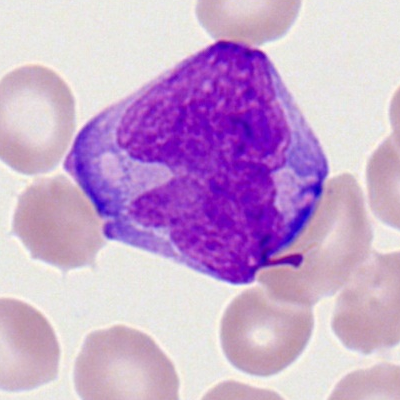 Impression — myeloblast.